Brightfield microscopy, 40× oil immersion · bone marrow aspirate smear.
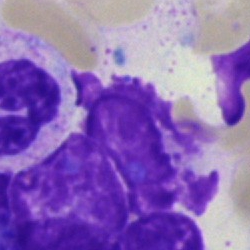
Cell at the center identified as an artifact.